Bone marrow aspirate smear: 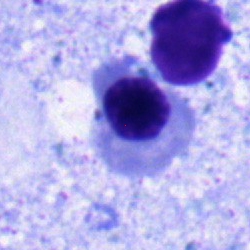

Morphology consistent with a nucleated red cell.